Image size 250×250. Bone marrow smear:
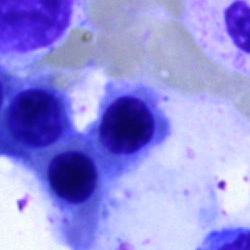
Q: What is the morphological classification of this cell?
A: This is a nucleated red cell.